250×250 px; bone marrow smear:
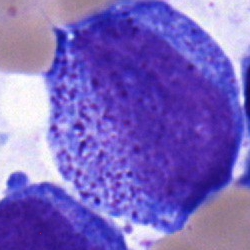
Classification = progranulocyte.